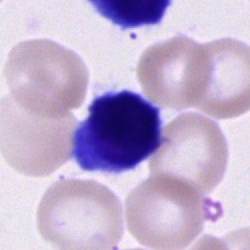

Q: What type of cell is this?
A: A lymphocyte.